May-Grünwald-Giemsa/Pappenheim stain. Image size 250×250. Bone marrow smear.
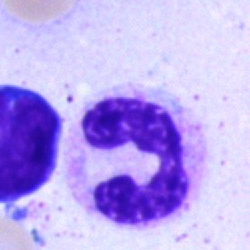Cell at the center identified as a segmented neutrophil.